Bone marrow smear:
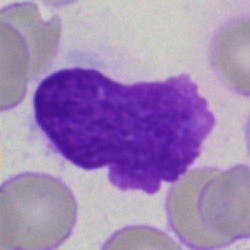

Impression — artefact.